Bone marrow aspirate smear: 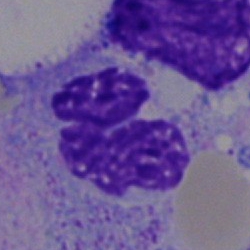The cell shown is a segmented neutrophil.